Bone marrow aspirate smear — 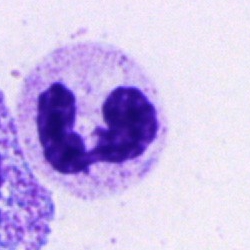 Cell type: polymorphonuclear neutrophil.